Bone marrow aspirate smear. 250×250 px
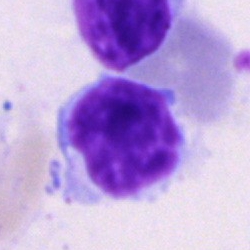Classification: lymphocyte.